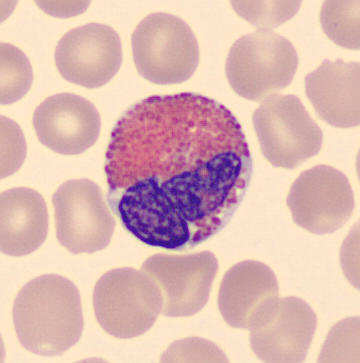 Q: Identify the cell.
A: Eosinophilic granulocyte.
Image: Peripheral blood smear.